Bone marrow smear · MGG-stained
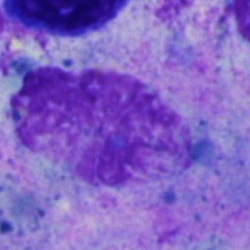
Cell = artifact.